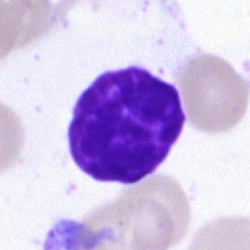Impression — artefact.